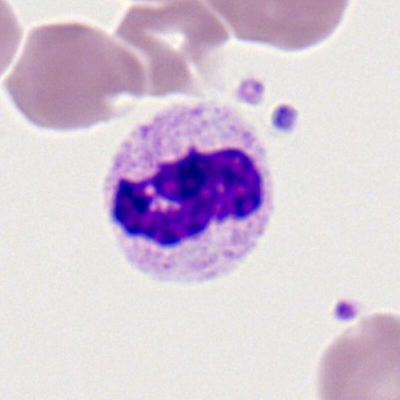Q: Identify the cell.
A: Neutrophil (segmented).